Bone marrow smear; 250×250; field centered on one cell — 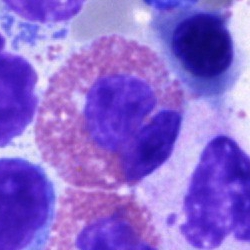Showing an eosinophil.